Bone marrow smear — 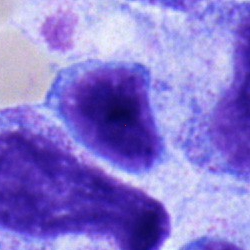 The cell shown is an erythroblast.